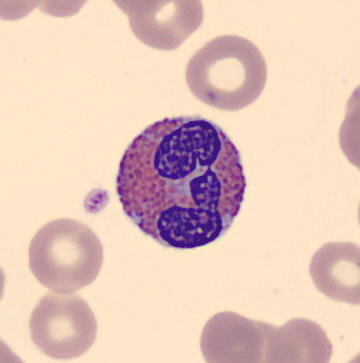

Cell at the center identified as an eosinophil.
Acquisition: Peripheral blood film. CellaVision DM96. Image size 360×363.